Bone marrow aspirate smear:
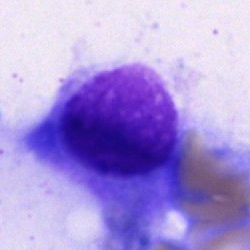

{"cell_type": "plasma cell"}